Bone marrow aspirate smear
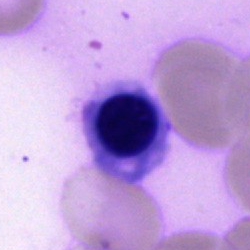
Impression — normoblast.